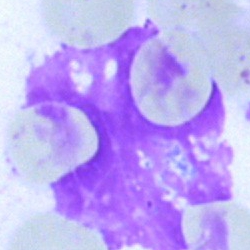Cell type = artefact.